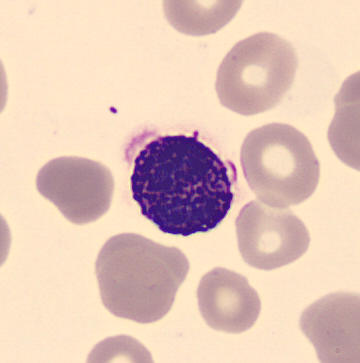
A basophilic granulocyte.
Acquisition: Field centered on one cell. Peripheral blood smear. CellaVision DM96 digital cell image.